Bone marrow smear: 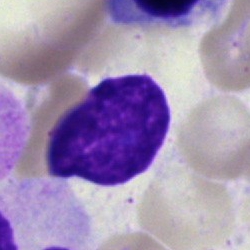Impression — artifact.